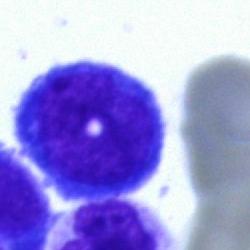
Classification = blast.